Bone marrow smear — 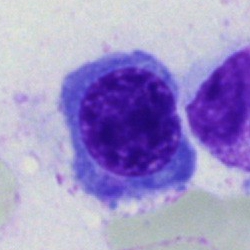
Erythroblast.